Bone marrow smear
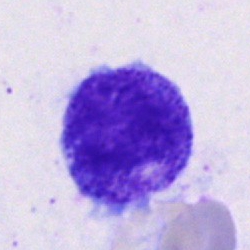Cell at the center identified as a promyelocyte.